Peripheral blood film; 400×400 px
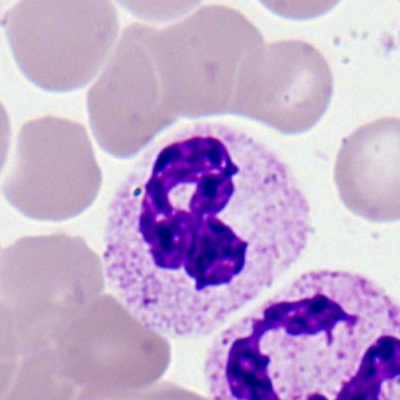This is a neutrophil (segmented).